Bone marrow smear
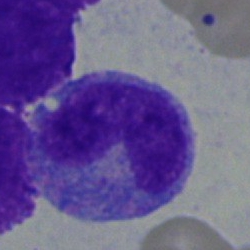 {"cell_type": "monocyte", "lineage": "myeloid"}